Bone marrow smear · 250×250 · single-cell crop — 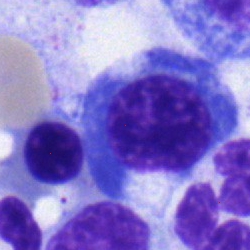 Cell at the center identified as an erythroblast.